Peripheral blood film
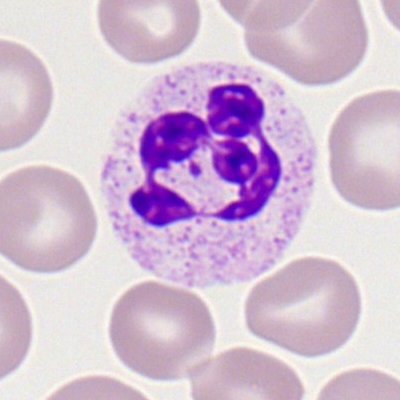
Specimen: peripheral blood film.
Cell type: neutrophil (segmented).
Lineage: myeloid.